Bone marrow smear; May-Grünwald-Giemsa/Pappenheim stain; 40× objective, oil immersion — 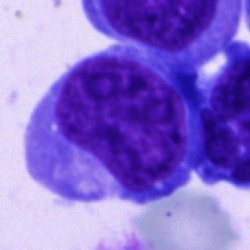Impression → blast.